May-Grünwald-Giemsa/Pappenheim stain. Bone marrow aspirate smear.
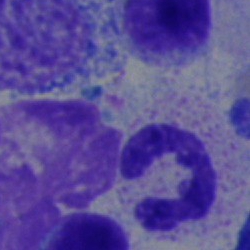
Cell type = polymorphonuclear neutrophil.